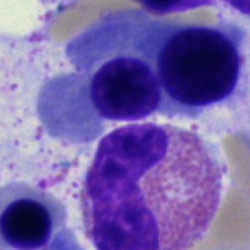 Morphology — eosinophilic granulocyte.